250 by 250 pixels; MGG-stained; bone marrow aspirate smear:
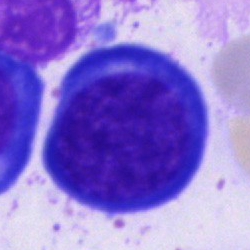

This is a pronormoblast.